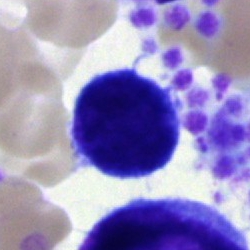

This is a lymphocyte.